Bone marrow aspirate smear. MGG-stained: 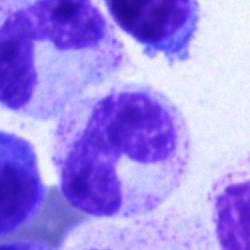
The cell shown is a band-form neutrophil.